Bone marrow aspirate smear.
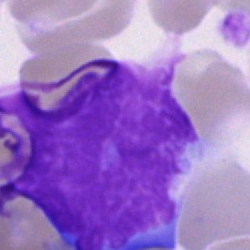
Cell type — artefact.